Bone marrow smear — 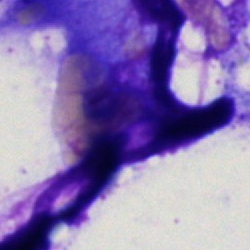 Q: What is shown here?
A: This is an artifact.